Cropped around one cell; bone marrow smear; 40× objective, oil immersion:
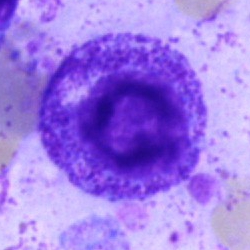
Impression → promyelocyte.